May-Grünwald-Giemsa stain. Bone marrow smear
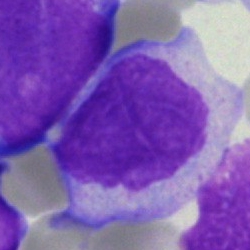A blast cell.